250×250. Bone marrow smear. MGG-stained: 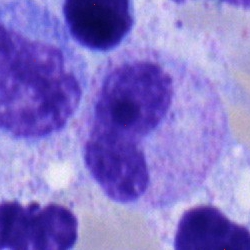 Cell type = neutrophil (band).